Bone marrow smear — 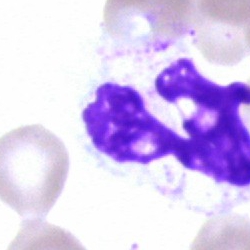Cell type = neutrophil (segmented).